Bone marrow smear. Single-cell crop — 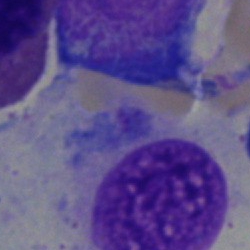 Impression → artifact.